MGG-stained · bone marrow smear · 40× objective, oil immersion — 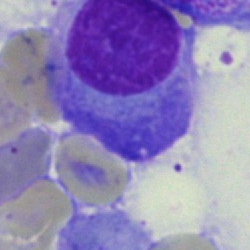 Classification: plasma cell.